Bone marrow aspirate smear; image size 250×250:
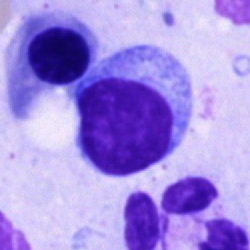
Q: Which cell type is shown here?
A: This is a lymphocyte.